Bone marrow smear.
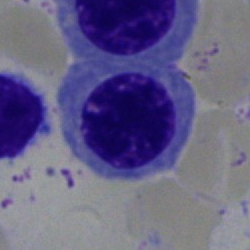
Cell = normoblast.